Bone marrow aspirate smear — 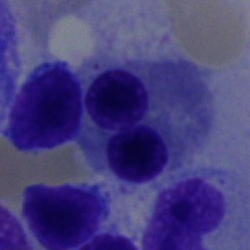
Nucleated red cell.